Bone marrow aspirate smear. 40× oil immersion
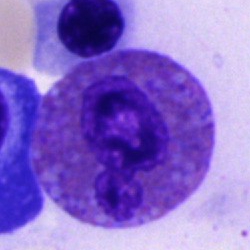Q: Identify the cell.
A: Eosinophil.